Image size 250×250 · May-Grünwald-Giemsa stain · bone marrow aspirate smear.
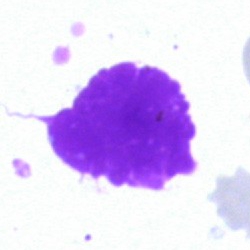 Showing an artefact.